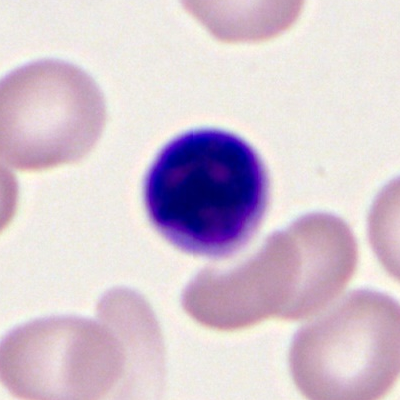 {"cell_type": "typical lymphocyte"}